Peripheral blood smear: 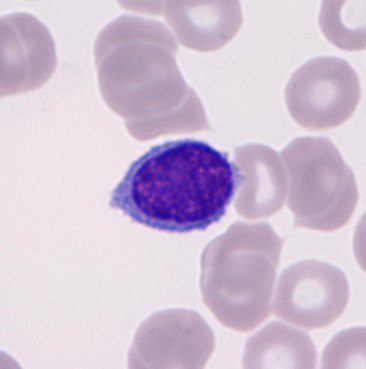Morphological class = lymphocyte.